May-Grünwald-Giemsa-stained. Peripheral blood smear. CellaVision DM96 digital cell image — 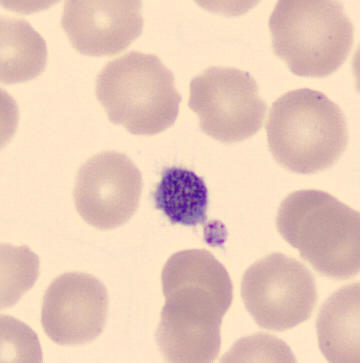 Specimen: peripheral blood smear.
Morphological class: platelet.